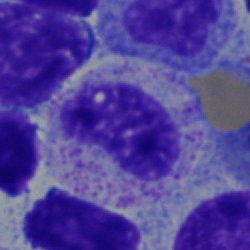
Metamyelocyte.